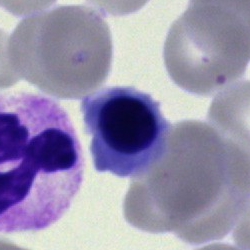
Morphology consistent with a nucleated red blood cell.